Pappenheim-stained. Bone marrow smear. Brightfield microscopy, 40× oil immersion:
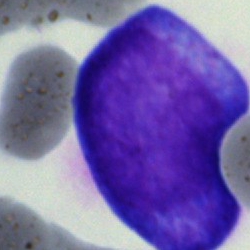

Cell type — progranulocyte.